40× oil immersion · single-cell crop · bone marrow aspirate smear:
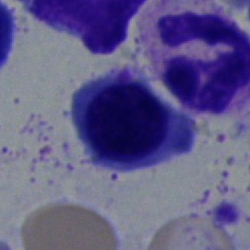

Cell at the center identified as a normoblast.